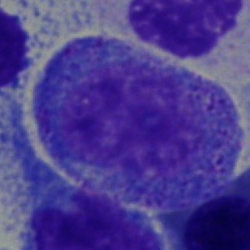Classification: promyelocyte.